Brightfield, 40× oil-immersion objective · bone marrow smear · 250×250 px.
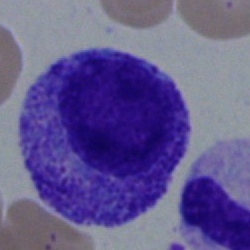Q: Identify the cell.
A: A myelocyte.